Bone marrow smear:
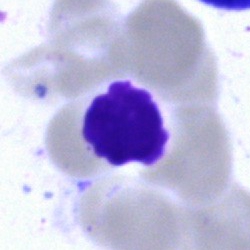

Classification: artifact.